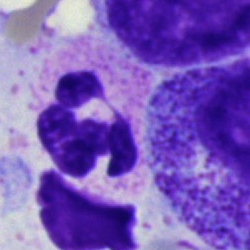Cell = segmented neutrophil.